250 by 250 pixels; bone marrow smear; May-Grünwald-Giemsa stain
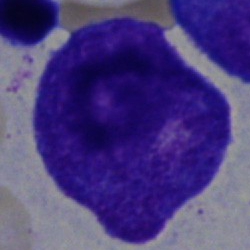
Q: Identify the cell.
A: It is a progranulocyte.